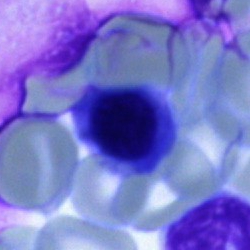Q: What cell is this?
A: This is an erythroblast.